Bone marrow smear: 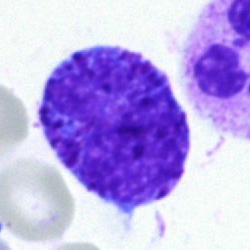 Specimen: bone marrow smear.
Cell: basophil.
Lineage: myeloid.